MGG-stained. Bone marrow smear. Cell of interest centered in the field: 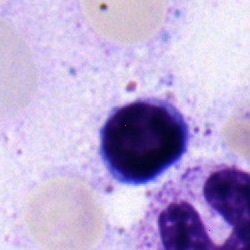

Showing a lymphocyte.